Bone marrow smear — 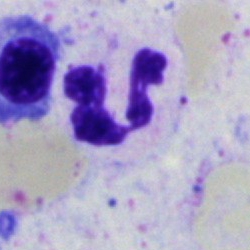 Morphology consistent with a segmented neutrophil.